Bone marrow smear. Field centered on one cell.
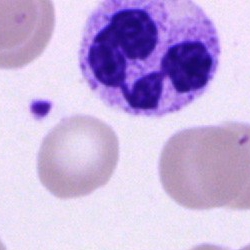 Specimen: bone marrow smear.
Morphological class: polymorphonuclear neutrophil.
Lineage: myeloid.